Bone marrow smear
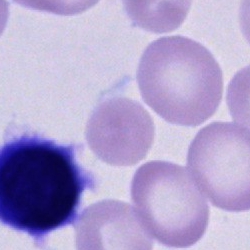 Q: What cell is this?
A: This is a hairy cell.